Bone marrow smear. 40× oil immersion
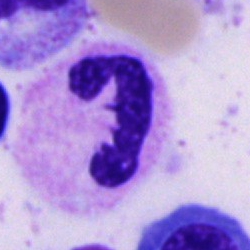

The morphological class is neutrophil (segmented).